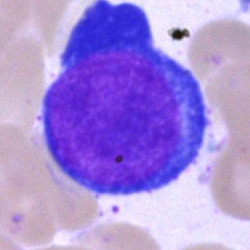 This is a proerythroblast.